Bone marrow aspirate smear; brightfield, 40× oil-immersion objective; image size 250×250.
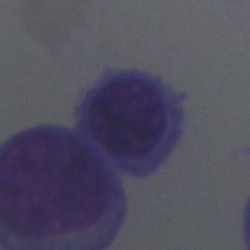
{"cell_type": "nucleated red cell", "lineage": "erythroid"}